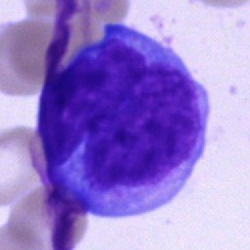 Specimen: bone marrow aspirate smear.
Morphological class: blast.